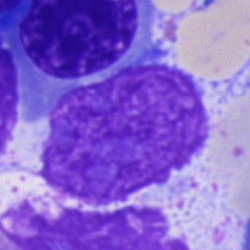 The cell type is artefact.